May-Grünwald-Giemsa/Pappenheim stain; bone marrow smear — 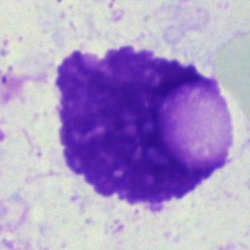

Impression → artefact.